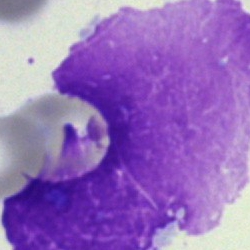The cell shown is an artifact.